Bone marrow smear. Cell of interest centered in the field. Brightfield, 40× oil-immersion objective: 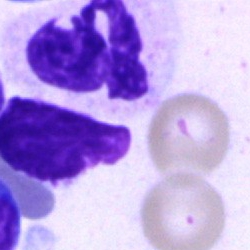
This is a segmented neutrophil.